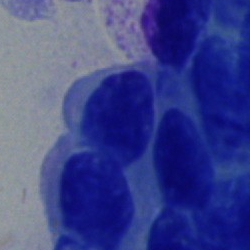
Specimen: bone marrow aspirate smear.
Cell type: nucleated red blood cell.
Lineage: erythroid.